Brightfield, 40× oil-immersion objective · bone marrow smear: 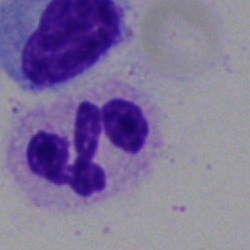
Specimen: bone marrow aspirate smear.
Classification: neutrophil (segmented).
Lineage: myeloid.